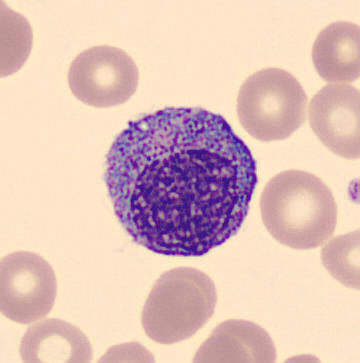Q: Which cell type is shown here?
A: This is a promyelocyte.